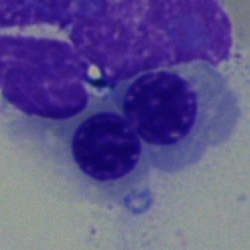Specimen: bone marrow smear.
Cell: nucleated red blood cell.